Bone marrow smear; 40× oil immersion:
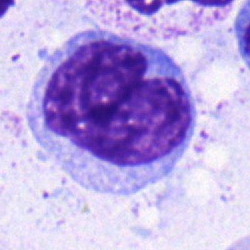

Specimen: bone marrow smear.
Cell: monocyte.
Lineage: myeloid.